Bone marrow aspirate smear · 40× oil immersion: 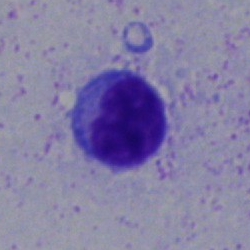Impression → lymphocyte.